Bone marrow smear
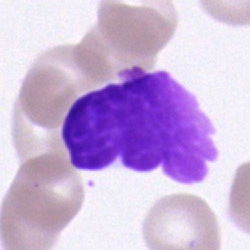Morphology consistent with an unidentifiable cell.